Peripheral blood film
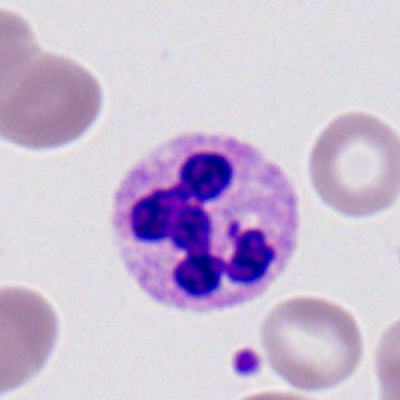

Cell: segmented neutrophil.